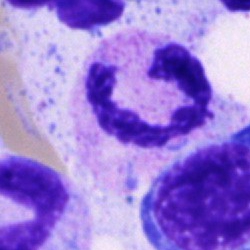 Morphology consistent with a neutrophil (segmented).